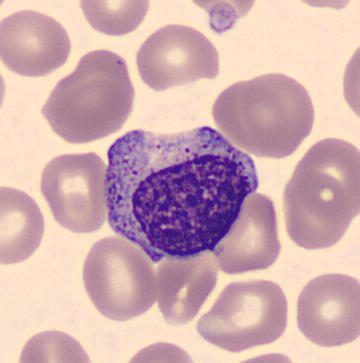
A myelocyte.